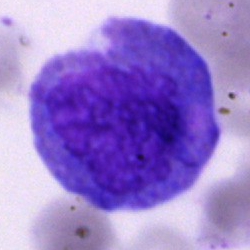

Artefact.